Bone marrow aspirate smear.
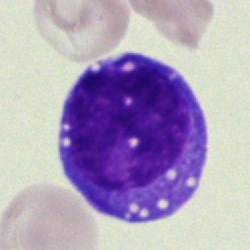
Morphological class — blast.